Bone marrow smear · cropped around one cell · image size 250×250.
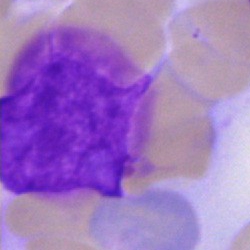
{"cell_type": "artifact"}